Bone marrow aspirate smear
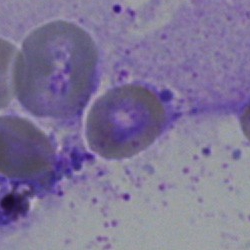

Classification = artefact.